Bone marrow aspirate smear.
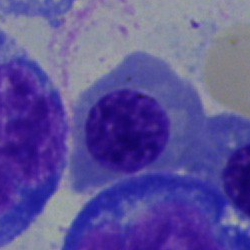This is a nucleated red blood cell.